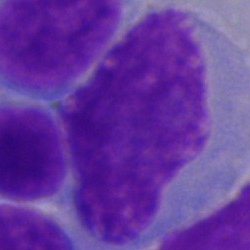 Cell at the center identified as a blast.